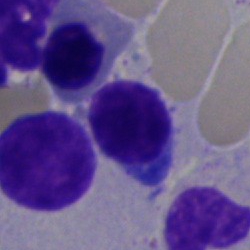Q: Identify the cell.
A: This is a lymphocyte.